Brightfield, 40× oil-immersion objective. Bone marrow smear: 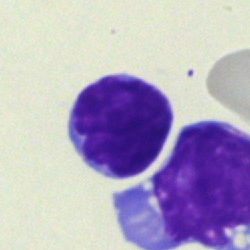 Morphological class = lymphocyte.